Pappenheim-stained · bone marrow aspirate smear
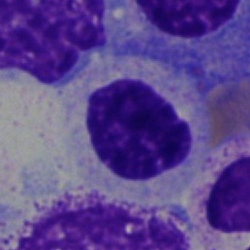
Showing a myelocyte.